Peripheral blood smear. Brightfield, 100× oil-immersion objective: 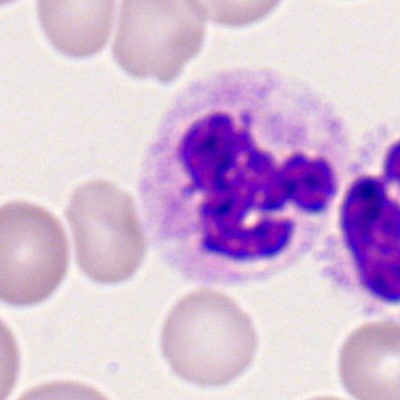

Segmented neutrophil.